Bone marrow smear:
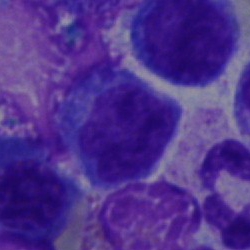 Cell type — lymphocyte.